Bone marrow aspirate smear: 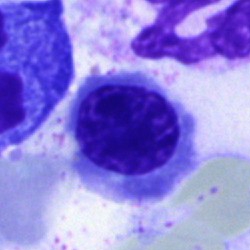 A nucleated red blood cell.